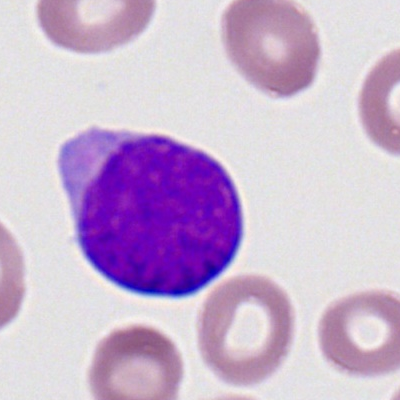

Peripheral blood smear showing a myeloid blast.